Bone marrow smear. MGG-stained:
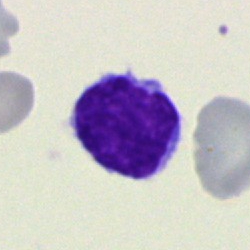

Morphology — lymphocyte.